Peripheral blood smear — 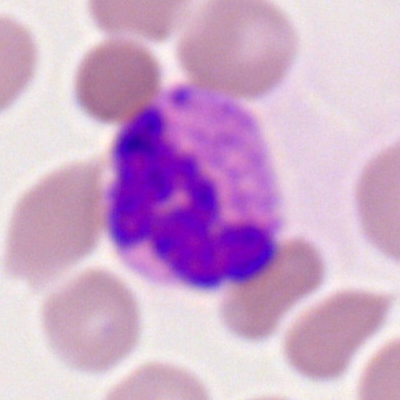
Morphological class — basophil.